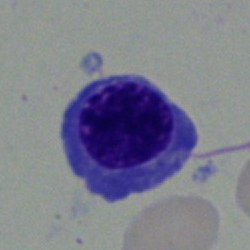

A nucleated red blood cell on a bone marrow smear.